Bone marrow aspirate smear — 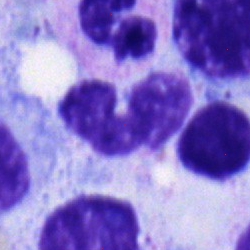

Q: Identify the cell.
A: It is a polymorphonuclear neutrophil.